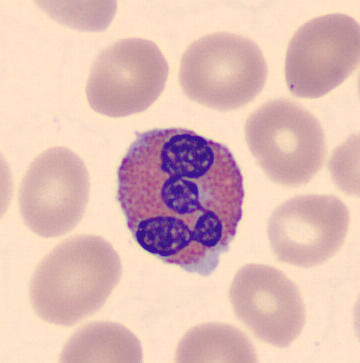
Acquisition: Peripheral blood film.

Cell type: eosinophilic granulocyte.